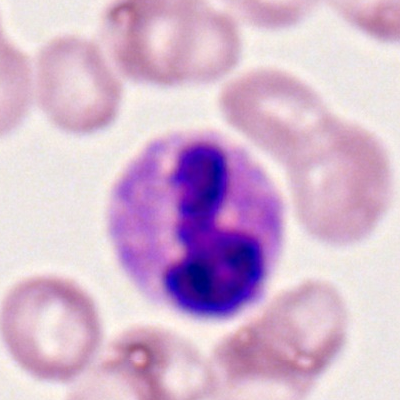 A segmented neutrophil on a peripheral blood smear.